Bone marrow smear · image size 250×250.
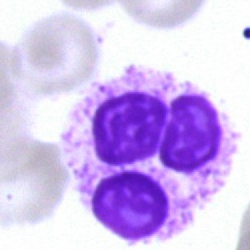
Q: What is shown here?
A: Artefact.